Bone marrow smear.
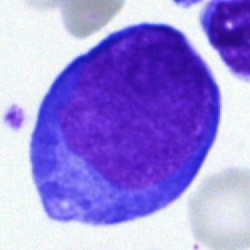{"cell_type": "proerythroblast"}